Bone marrow smear:
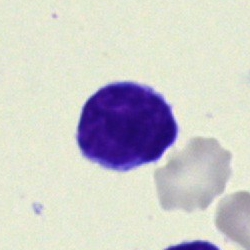
Showing a lymphocyte.